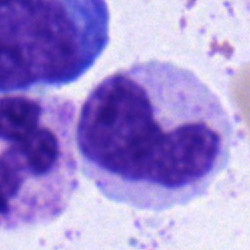
Specimen: bone marrow smear.
Cell: band-form neutrophil.